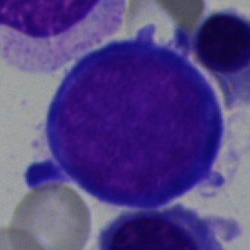This is a nucleated red cell.